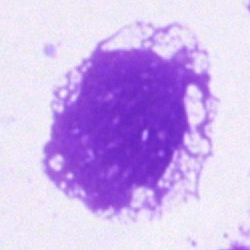
Impression → artifact.